Cell of interest centered in the field. Bone marrow aspirate smear. 40× oil immersion:
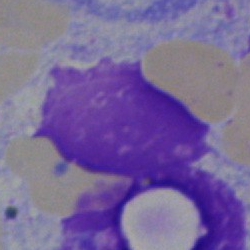

Artefact.